Bone marrow aspirate smear — 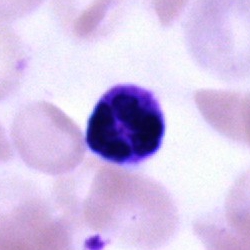 Q: What cell is this?
A: A neutrophil (segmented).